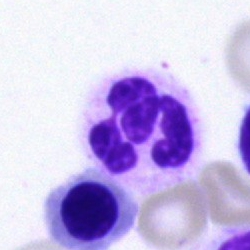 Cell at the center identified as a neutrophil (segmented).